360×363 · peripheral blood film — 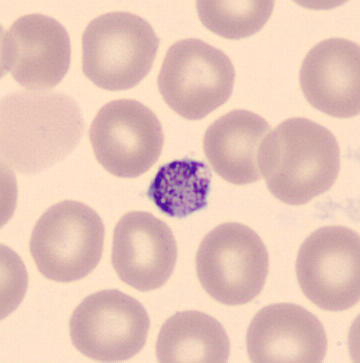A platelet (thrombocyte).